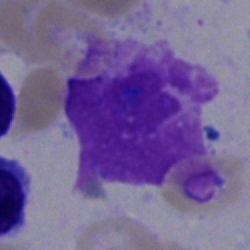 Morphology → artefact.